Bone marrow smear
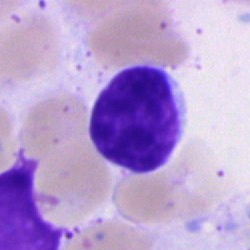

Specimen: bone marrow smear.
Cell type: lymphocyte.